Bone marrow smear — 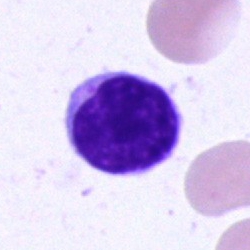
Q: What cell is this?
A: This is a lymphocyte.